Bone marrow aspirate smear — 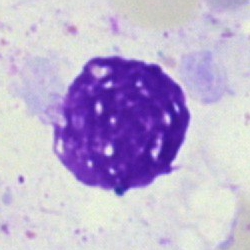
Impression → artefact.